Peripheral blood smear · 100× objective, oil immersion — 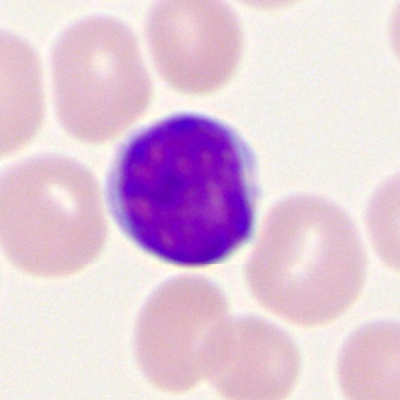Q: What type of cell is this?
A: It is a typical lymphocyte.